Bone marrow aspirate smear. Single-cell crop: 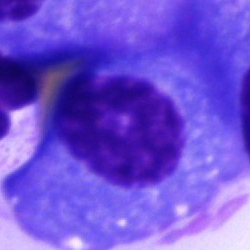
A plasmacyte.